MGG-stained; bone marrow aspirate smear.
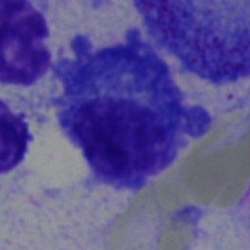
Showing a plasmacyte.